Bone marrow smear · 40× objective, oil immersion.
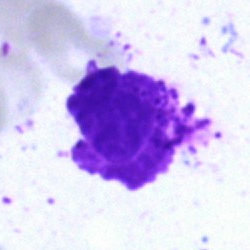Artefact.